May-Grünwald-Giemsa/Pappenheim stain. Bone marrow smear. Cell of interest centered in the field:
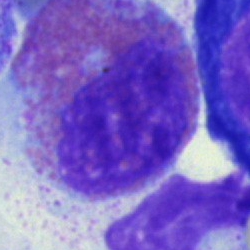
Cell at the center identified as an eosinophil.